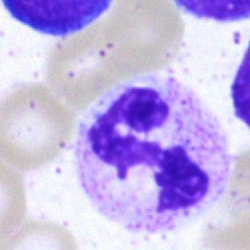 Bone marrow aspirate smear, cell at the center — segmented neutrophil.